Bone marrow aspirate smear · 250×250 · cell of interest centered in the field — 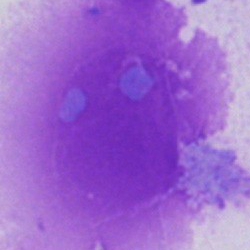
Morphology consistent with an artefact.